Bone marrow aspirate smear; cell of interest centered in the field:
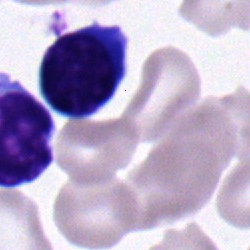 Classification = lymphocyte.